Bone marrow aspirate smear:
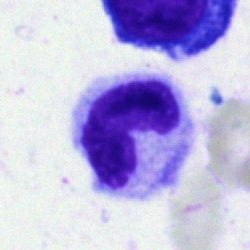 Specimen: bone marrow aspirate smear.
Cell: band neutrophil.